Bone marrow smear; 250 by 250 pixels; MGG-stained
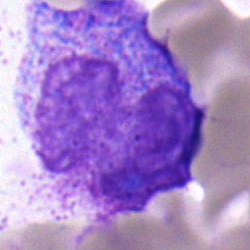
Cell at the center identified as a blast.